Cell of interest centered in the field. Image size 250×250. Bone marrow aspirate smear.
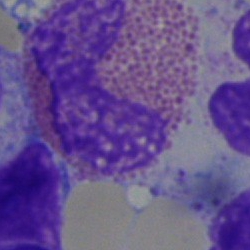
The cell is eosinophilic granulocyte.